Bone marrow smear
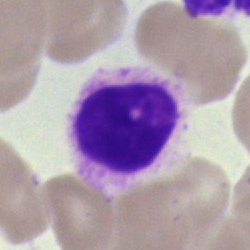
Specimen: bone marrow aspirate smear.
Classification: artifact.